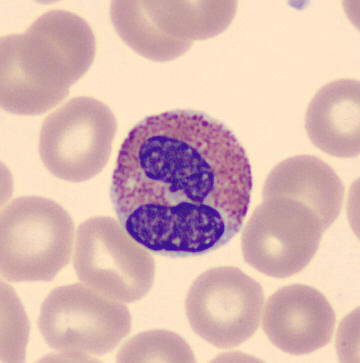

Image: Cell of interest centered in the field. Peripheral blood smear.
Morphological class = eosinophilic granulocyte.